Bone marrow aspirate smear — 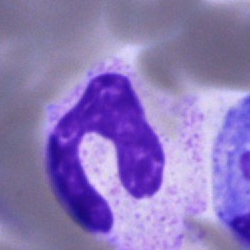
Morphology — segmented neutrophil.